Bone marrow smear. Image size 250×250 — 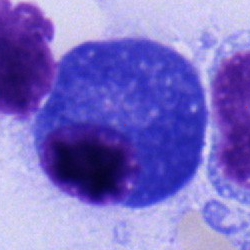

Cell — plasmacyte.